250×250 px · bone marrow smear: 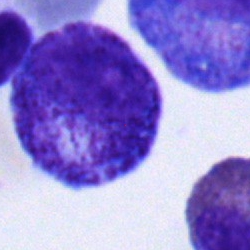 Q: Which cell type is shown here?
A: It is a metamyelocyte.